Bone marrow aspirate smear.
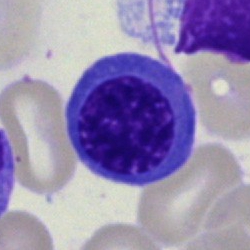 Cell: erythroblast.